Bone marrow aspirate smear; 40× objective, oil immersion; 250×250 px:
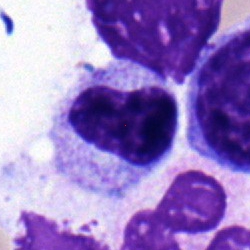The cell shown is a metamyelocyte.